Bone marrow aspirate smear:
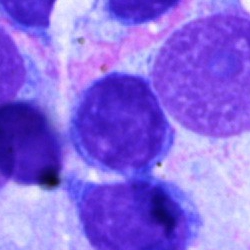

Impression → lymphocyte.